Bone marrow aspirate smear · 40× oil immersion
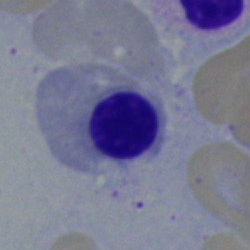 Specimen: bone marrow aspirate smear.
Cell: erythroblast.
Lineage: erythroid.